Bone marrow aspirate smear — 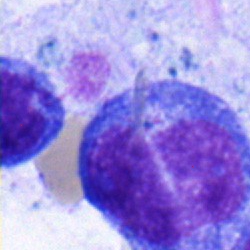
Q: What is the morphological classification of this cell?
A: Monocyte.